Peripheral blood smear; 400×400 px; 100× oil immersion, 14.14 px/µm — 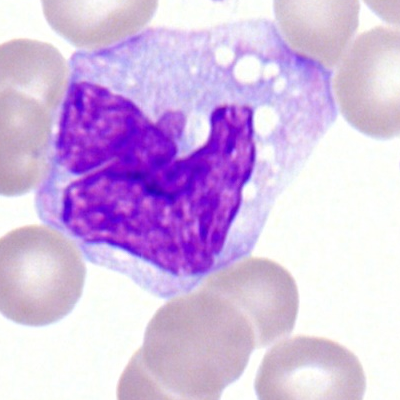

Specimen: peripheral blood smear.
Morphological class: monocyte.